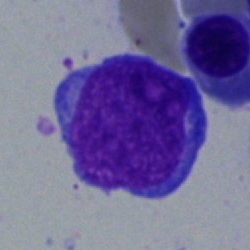 Bone marrow aspirate smear, cell at the center — blast cell.